Bone marrow aspirate smear. May-Grünwald-Giemsa/Pappenheim stain. Brightfield, 40× oil-immersion objective: 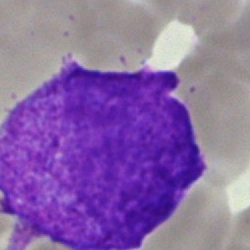The morphological class is blast cell.